Bone marrow smear — 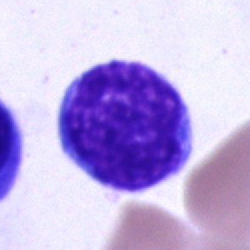Specimen: bone marrow aspirate smear.
Cell: blast.